Bone marrow smear:
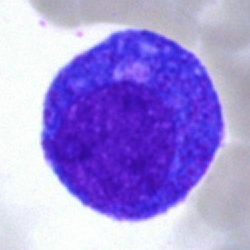Promyelocyte.